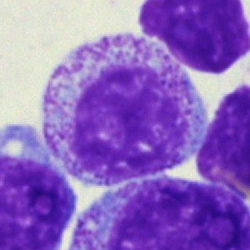 Morphology — myelocyte.